Bone marrow smear. Image size 250×250. Brightfield, 40× oil-immersion objective: 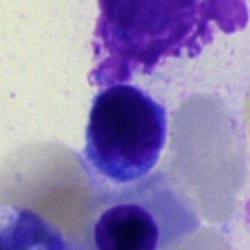Showing a lymphocyte.